100× oil immersion; peripheral blood smear; image size 400×400:
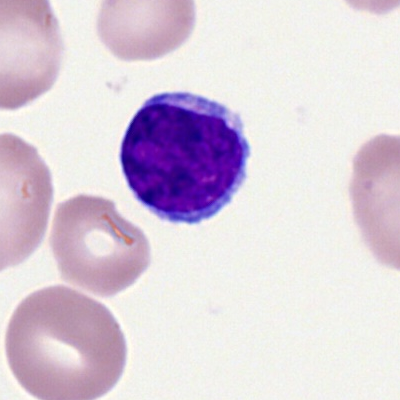

Impression → typical lymphocyte.